Bone marrow smear — 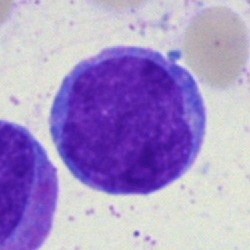 Morphological class = blast.